Romanowsky-type stain; peripheral blood film: 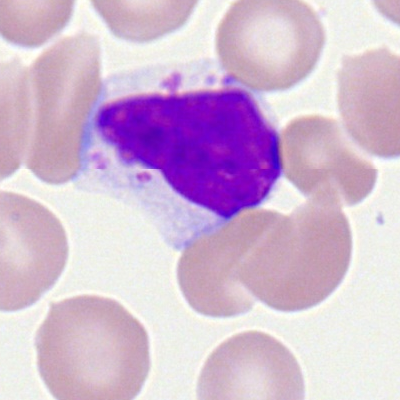
Q: What cell is this?
A: This is a typical lymphocyte.